400 by 400 pixels. Peripheral blood film. Single-cell crop:
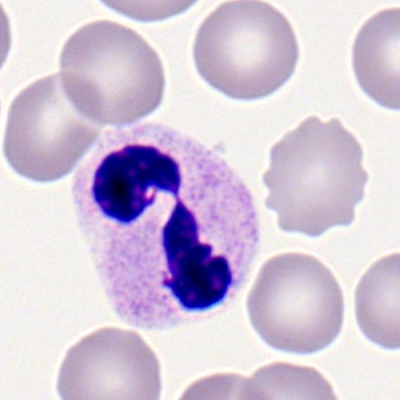
Specimen: peripheral blood film.
Cell: polymorphonuclear neutrophil.
Lineage: myeloid.